Bone marrow aspirate smear.
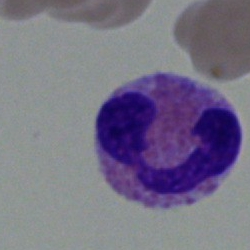

Showing an eosinophilic granulocyte.